Bone marrow aspirate smear:
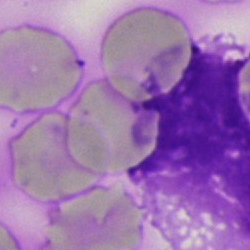

{"cell_type": "artifact"}